Bone marrow smear: 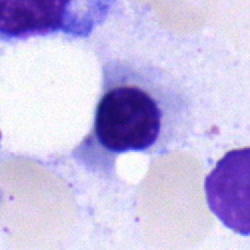This is a nucleated red cell.